Bone marrow aspirate smear; 40× oil immersion — 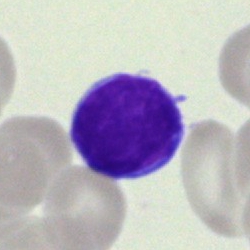

Cell at the center identified as a lymphocyte.